Bone marrow smear: 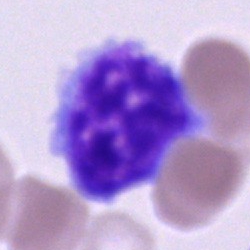Blast.